Bone marrow aspirate smear. Cropped around one cell
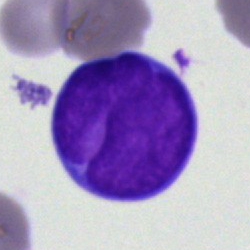
Q: What type of cell is this?
A: A blast cell.